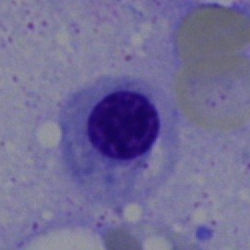

Q: Identify the cell.
A: A nucleated red cell.